Bone marrow aspirate smear — 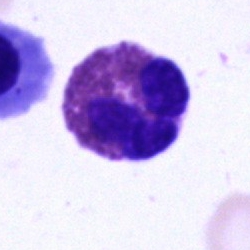
Q: What is shown here?
A: Eosinophilic granulocyte.